May-Grünwald-Giemsa stain. Cropped around one cell. Bone marrow smear — 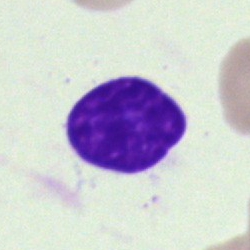Showing an artefact.